Bone marrow smear · cell of interest centered in the field.
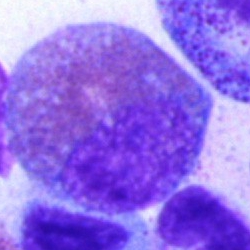Q: What is shown here?
A: Eosinophilic granulocyte.